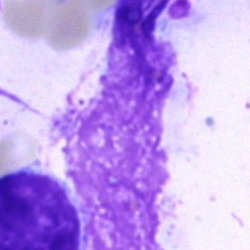 {"cell_type": "artifact"}